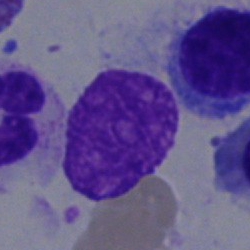

Morphological class: artifact.